Bone marrow aspirate smear:
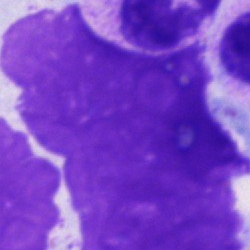 Cell = artefact.